Bone marrow smear.
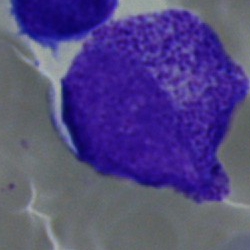
A progranulocyte.